Bone marrow smear:
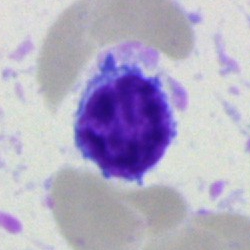

{"cell_type": "lymphocyte"}